Bone marrow smear
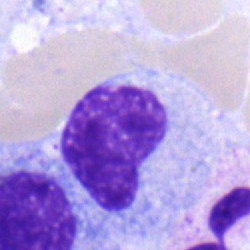
A metamyelocyte.